Bone marrow smear: 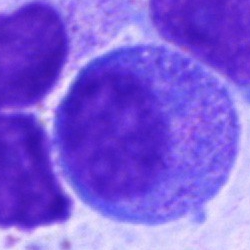
Morphology — progranulocyte.